Bone marrow smear · 250×250: 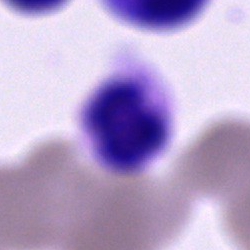
Unidentifiable cell.